Bone marrow aspirate smear. Single-cell crop: 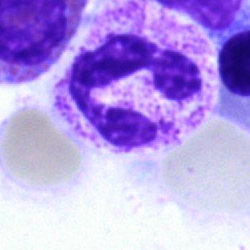Q: Identify the cell.
A: A segmented neutrophil.